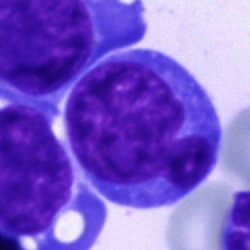
{"cell_type": "blast"}